Peripheral blood smear
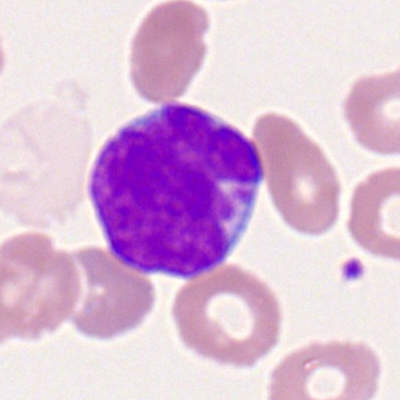

Morphological class = myeloid blast.